Bone marrow smear. 250×250:
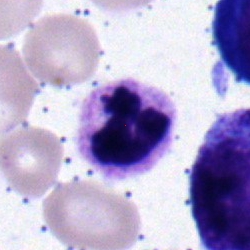
Cell type = polymorphonuclear neutrophil.